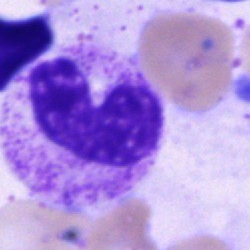Cell at the center identified as a band neutrophil.